Bone marrow aspirate smear — 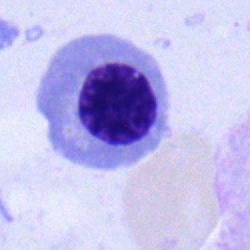
{"cell_type": "nucleated red blood cell"}